Bone marrow smear — 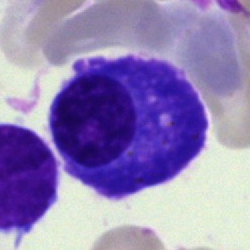
Plasma cell.